Pappenheim-stained · bone marrow aspirate smear — 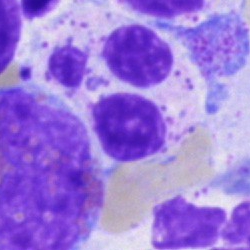

Showing a segmented neutrophil.